Bone marrow aspirate smear: 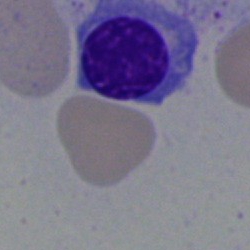Q: What is shown here?
A: This is a normoblast.